Bone marrow aspirate smear. 40× objective, oil immersion — 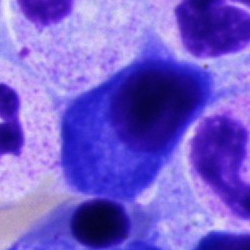 Morphology — plasmacyte.